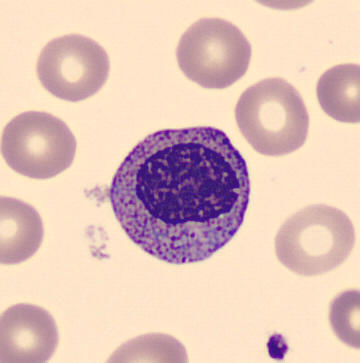 Q: What is this?
A: This is a myelocyte.